Bone marrow smear — 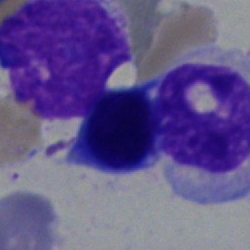 The cell is erythroblast.